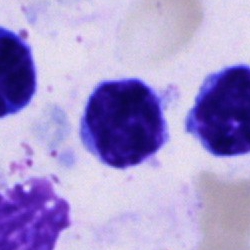 Cell type: lymphocyte.